Pappenheim-stained. Brightfield microscopy, 40× oil immersion. Bone marrow aspirate smear.
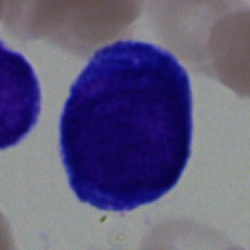
A blast.